Bone marrow aspirate smear: 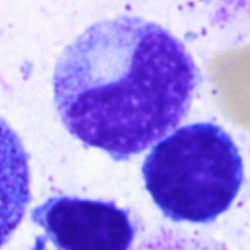

{"cell_type": "band neutrophil", "lineage": "myeloid"}